Bone marrow aspirate smear
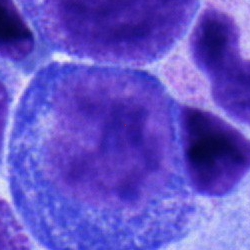

The cell shown is a proerythroblast.